Bone marrow smear. 250 by 250 pixels: 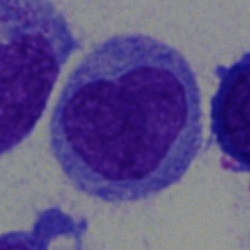Morphology consistent with a blast.